250×250 px · bone marrow smear — 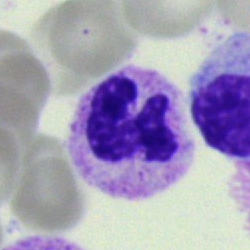 Classification = neutrophil (segmented).